Bone marrow smear — 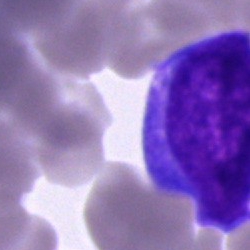Cell: blast.